Image size 250×250; bone marrow aspirate smear:
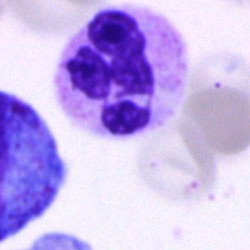

Segmented neutrophil.